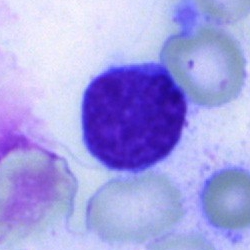

Specimen: bone marrow aspirate smear.
Classification: lymphocyte.
Lineage: lymphoid.